Bone marrow aspirate smear — 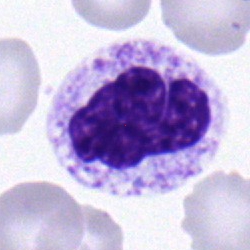 Specimen: bone marrow aspirate smear.
Cell type: segmented neutrophil.